Bone marrow smear
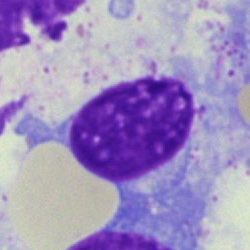
Specimen: bone marrow smear.
Morphological class: plasma cell.
Lineage: lymphoid.